Bone marrow aspirate smear; image size 250×250; 40× oil immersion: 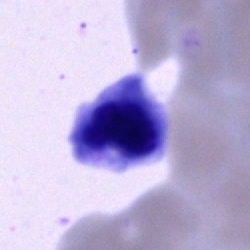Specimen: bone marrow smear.
Cell type: nucleated red blood cell.
Lineage: erythroid.